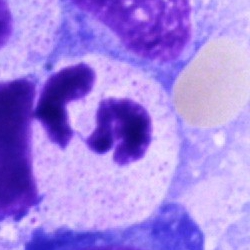Q: What cell is this?
A: A polymorphonuclear neutrophil.